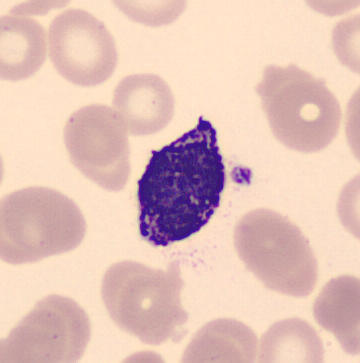Preparation: Peripheral blood smear. May Grünwald-Giemsa stain. The cell shown is a basophilic granulocyte.